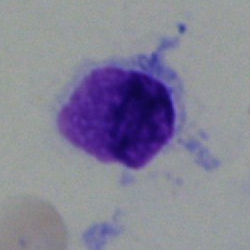Single-cell crop from a bone marrow smear: hairy cell.